Bone marrow smear.
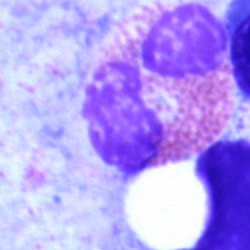Specimen: bone marrow aspirate smear.
Morphological class: eosinophilic granulocyte.
Lineage: myeloid.